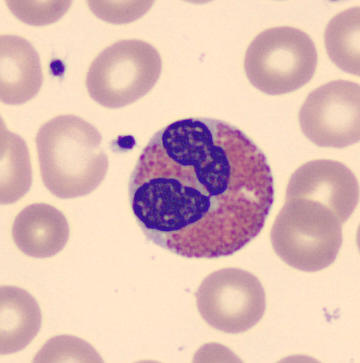 Q: What is shown here?
A: This is an eosinophilic granulocyte.

Preparation: MGG-stained; CellaVision DM96 digital cell image; peripheral blood smear.